Bone marrow aspirate smear: 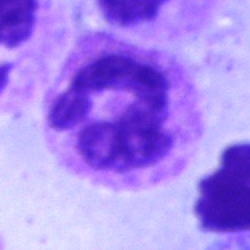
Q: What cell is this?
A: This is a neutrophil (segmented).